Cropped around one cell; May-Grünwald-Giemsa stain; bone marrow aspirate smear.
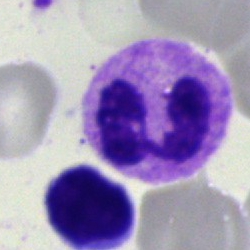

Classification = polymorphonuclear neutrophil.